Image size 250×250 · bone marrow smear · 40× objective, oil immersion
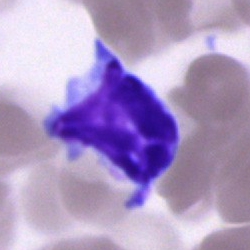
Q: Which cell type is shown here?
A: Lymphocyte.